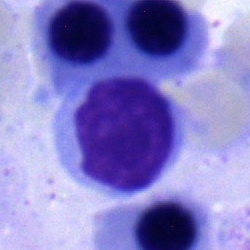
Cell type = lymphocyte.